Single-cell crop; bone marrow aspirate smear.
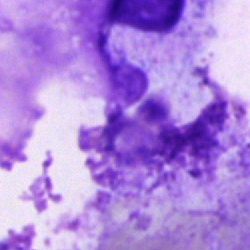Specimen: bone marrow smear.
Morphological class: artefact.